May-Grünwald-Giemsa stain. Brightfield, 40× oil-immersion objective. Bone marrow aspirate smear.
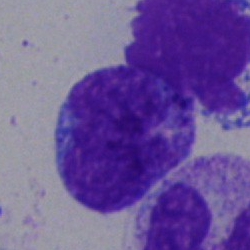 Specimen: bone marrow aspirate smear.
Morphological class: lymphocyte.